Cell of interest centered in the field; bone marrow aspirate smear.
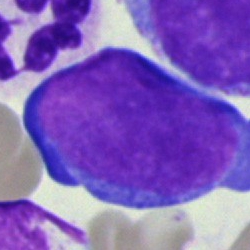

Specimen: bone marrow aspirate smear.
Cell: pronormoblast.